Bone marrow smear. Field centered on one cell. 250 by 250 pixels — 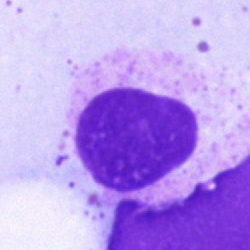Q: What is shown here?
A: Artifact.